250 by 250 pixels; bone marrow aspirate smear; field centered on one cell
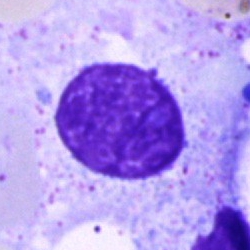
This is an artifact.